Bone marrow aspirate smear.
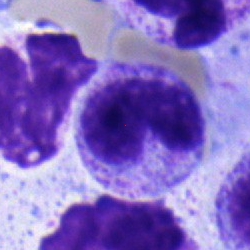
Cell at the center identified as a band neutrophil.